Bone marrow aspirate smear. May-Grünwald-Giemsa stain. Single-cell crop — 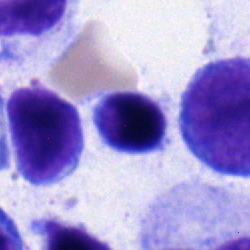 Specimen: bone marrow smear.
Morphological class: lymphocyte.